Field centered on one cell. 40× oil immersion. Bone marrow smear:
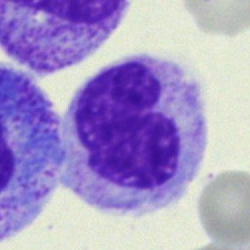Specimen: bone marrow smear.
Classification: lymphocyte.
Lineage: lymphoid.